Bone marrow smear.
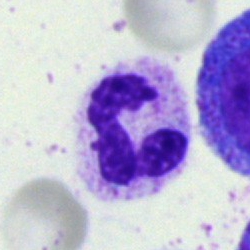

This is a polymorphonuclear neutrophil.